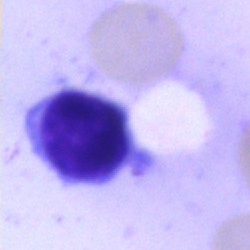
Specimen: bone marrow smear.
Classification: lymphocyte.